Bone marrow aspirate smear:
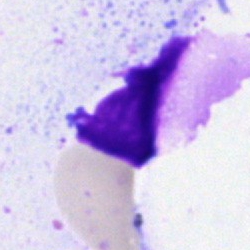 Specimen: bone marrow aspirate smear.
Classification: artifact.